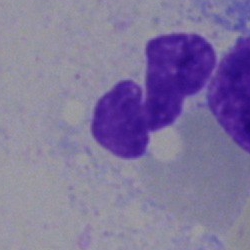
Q: What is shown here?
A: It is an artefact.